Bone marrow aspirate smear: 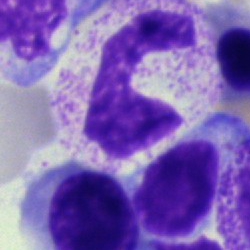Q: What cell is this?
A: A segmented neutrophil.